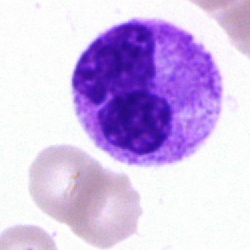
The cell is neutrophil (segmented).